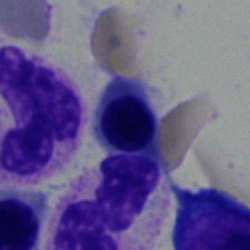A nucleated red blood cell on a bone marrow smear.